M8 digital microscope (Precipoint), 100× oil immersion · peripheral blood film: 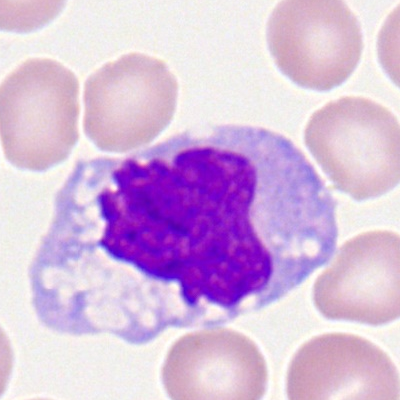
This is a monocyte.